Bone marrow aspirate smear; single-cell crop
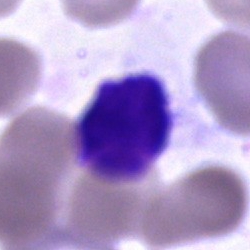Q: What is shown here?
A: An artefact.